Bone marrow smear — 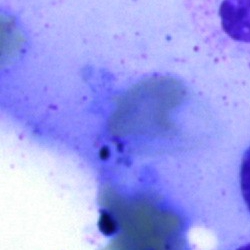Morphological class: artefact.